Peripheral blood film — 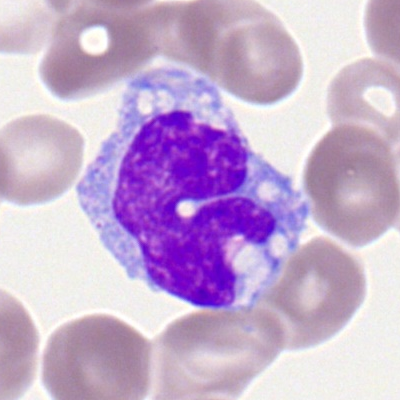

Impression → monocyte.